Bone marrow smear — 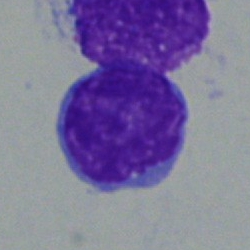Classification = lymphocyte.